Image size 250×250; bone marrow aspirate smear — 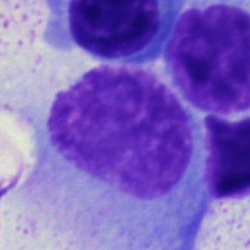 The classification is plasma cell.